Brightfield, 40× oil-immersion objective · bone marrow aspirate smear: 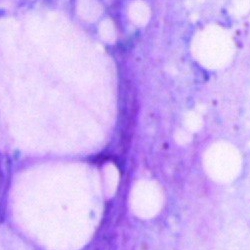An artifact.